400×400 px. Peripheral blood smear.
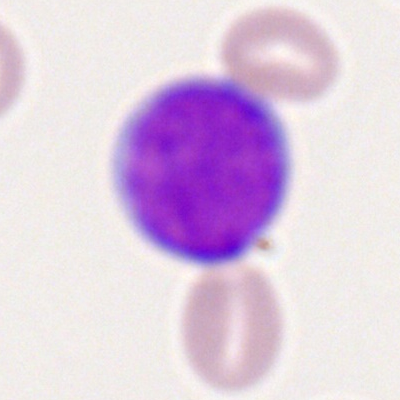

Morphology consistent with a myeloid blast.